Bone marrow smear.
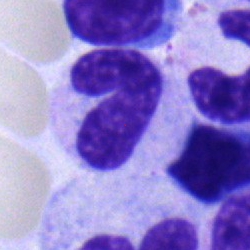This is a neutrophil (band).